250×250 px. Bone marrow aspirate smear: 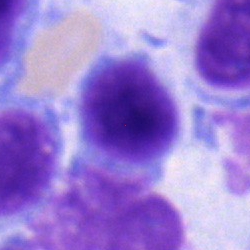Cell: lymphocyte.